Bone marrow smear
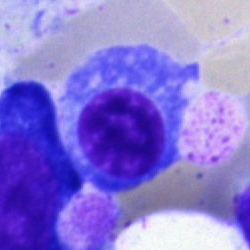
A plasmacyte.